Bone marrow aspirate smear
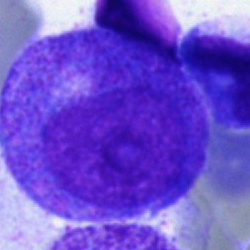 Q: Which cell type is shown here?
A: Progranulocyte.